Bone marrow smear; May-Grünwald-Giemsa/Pappenheim stain: 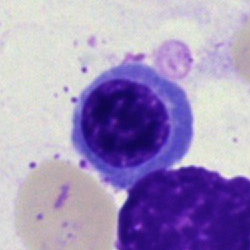Specimen: bone marrow aspirate smear.
Classification: normoblast.